Bone marrow aspirate smear — 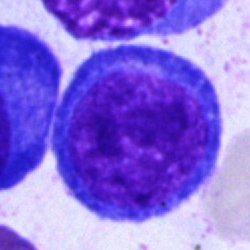 Cell at the center identified as a pronormoblast.